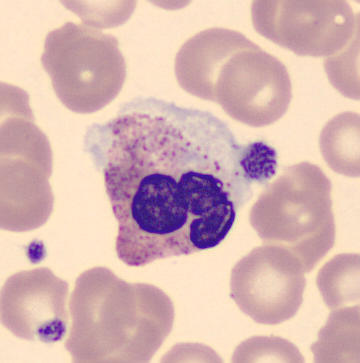

This is a segmented neutrophil.

Peripheral blood film.